Romanowsky-stained · peripheral blood smear — 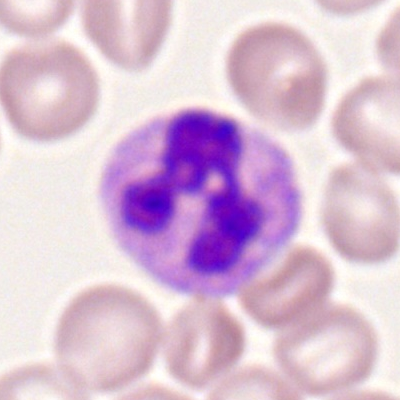

Classification — polymorphonuclear neutrophil.